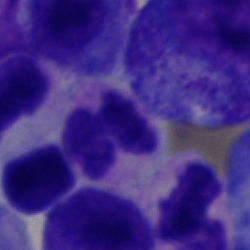Polymorphonuclear neutrophil.